MGG-stained · bone marrow smear · brightfield microscopy, 40× oil immersion.
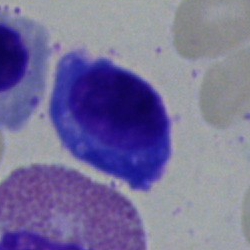Specimen: bone marrow smear.
Cell type: plasma cell.